40× oil immersion. Bone marrow aspirate smear. Single-cell crop:
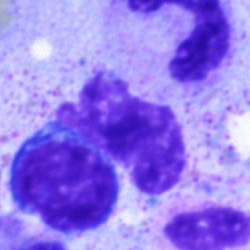

The classification is lymphocyte.